40× objective, oil immersion. Bone marrow smear: 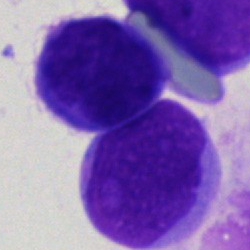 Morphology — blast.